May-Grünwald-Giemsa/Pappenheim stain. Bone marrow smear. Brightfield microscopy, 40× oil immersion.
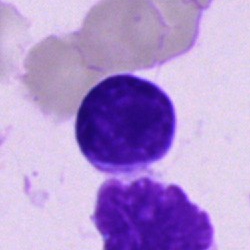

Cell: lymphocyte.